Bone marrow smear. 40× objective, oil immersion.
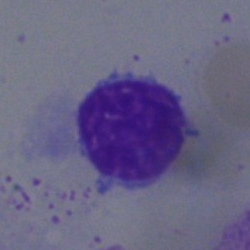 Morphology — lymphocyte.